Bone marrow aspirate smear — 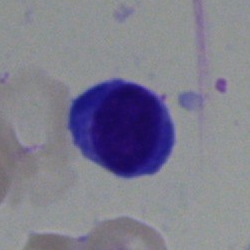
Morphology consistent with a lymphocyte.